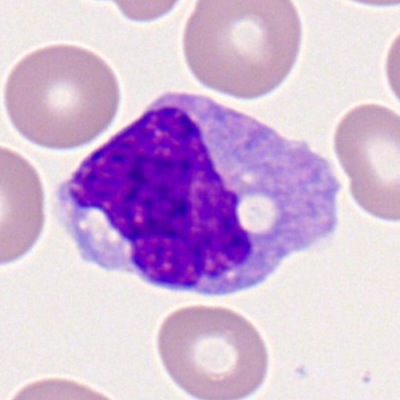
Morphology consistent with a monocyte.